Bone marrow smear: 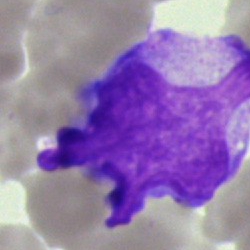
{"cell_type": "blast"}